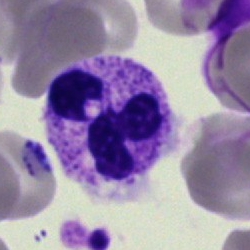 Morphological class — segmented neutrophil.